Bone marrow smear · 250×250:
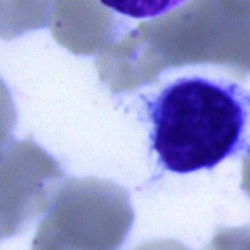 Q: What is shown here?
A: It is a lymphocyte.